May-Grünwald-Giemsa stain. Bone marrow aspirate smear: 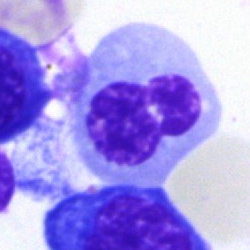Morphology — normoblast.